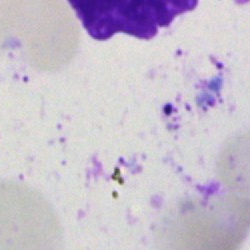

The cell shown is an artifact.